Cell of interest centered in the field. Bone marrow aspirate smear.
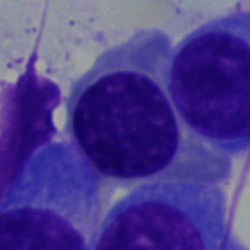Morphology consistent with a plasmacyte.